Cell of interest centered in the field · bone marrow smear — 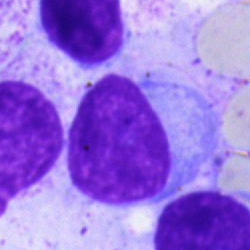
Impression — lymphocyte.